Bone marrow smear
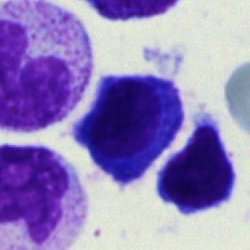
Impression — plasma cell.